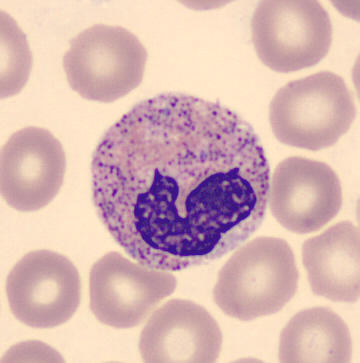A band-form neutrophil.

Image: Peripheral blood film.